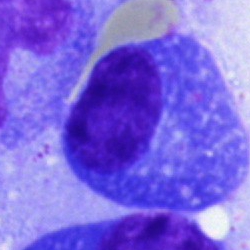

Classification = plasmacyte.